Bone marrow smear:
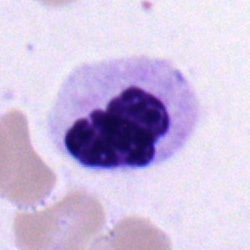 The cell shown is a neutrophil (segmented).